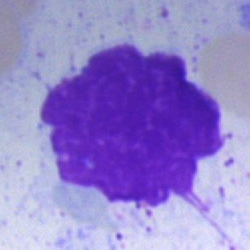
Bone marrow aspirate smear, cell at the center — artefact.